Bone marrow aspirate smear
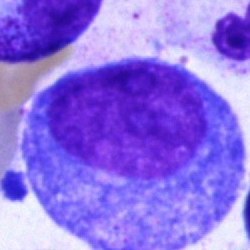 Morphological class: progranulocyte.